Single-cell crop; bone marrow smear.
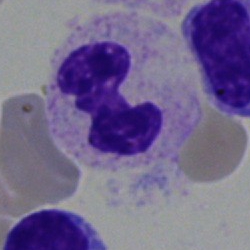
Q: What type of cell is this?
A: Neutrophil (segmented).